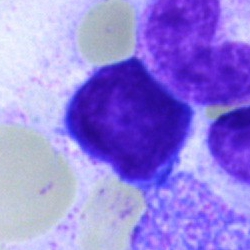
Bone marrow smear showing a lymphocyte.